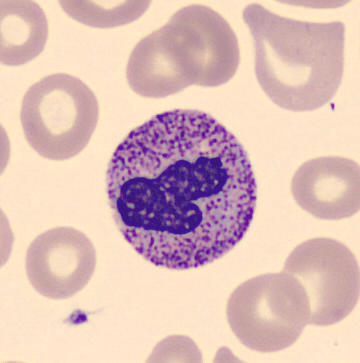Band-form neutrophil.

Preparation: Peripheral blood film.